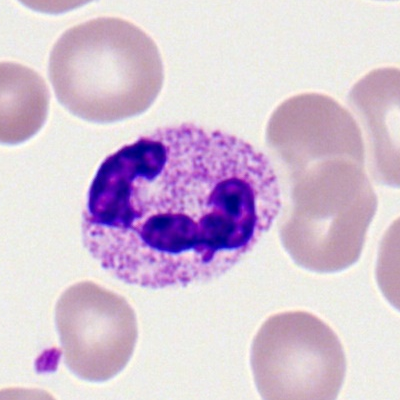

Specimen: peripheral blood film.
Cell type: neutrophil (segmented).
Lineage: myeloid.